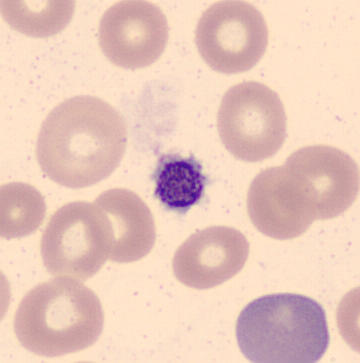
Morphological class: platelet.

Image: Peripheral blood smear.